Peripheral blood film.
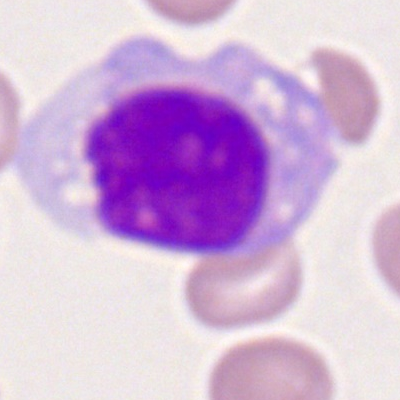
Classification: monocyte.